Bone marrow smear · brightfield, 40× oil-immersion objective · cell of interest centered in the field.
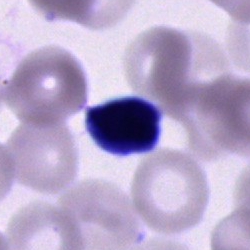
The cell type is unidentifiable cell.